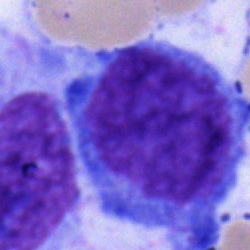Cell = blast cell.